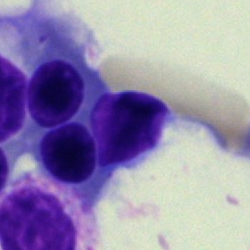Cell type = nucleated red blood cell.